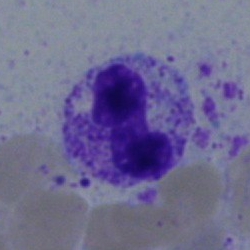
{"cell_type": "segmented neutrophil"}